Bone marrow smear. Cropped around one cell
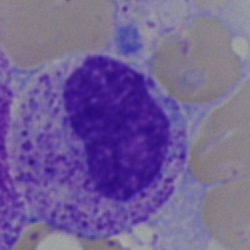Q: What cell is this?
A: This is a metamyelocyte.